Bone marrow aspirate smear: 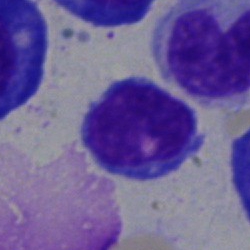 Q: Which cell type is shown here?
A: It is a lymphocyte.